Bone marrow smear; May-Grünwald-Giemsa/Pappenheim stain:
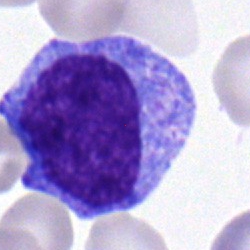Classification = promyelocyte.